40× oil immersion; bone marrow aspirate smear — 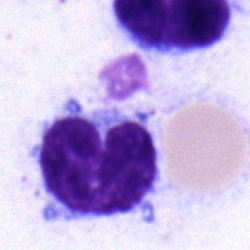
Specimen: bone marrow smear.
Morphological class: lymphocyte.